250 by 250 pixels. Bone marrow smear: 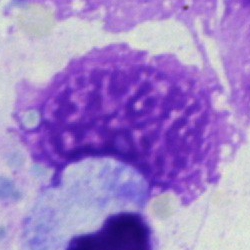
Q: What is shown here?
A: This is an artifact.